Pappenheim-stained · 40× oil immersion · bone marrow aspirate smear
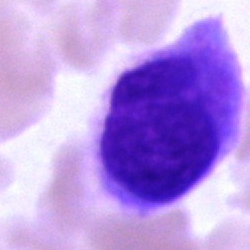{"cell_type": "artefact"}